Field centered on one cell; bone marrow aspirate smear
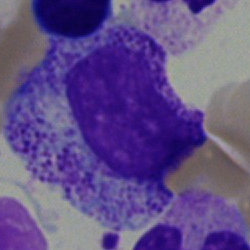Morphological class — myelocyte.